Bone marrow smear; brightfield microscopy, 40× oil immersion:
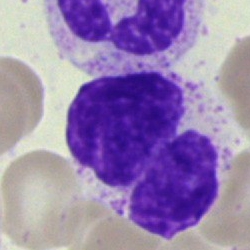
Impression → artifact.